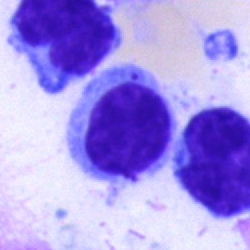

Impression — lymphocyte.